Bone marrow aspirate smear — 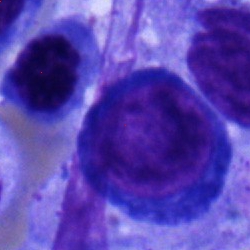 The cell shown is a pronormoblast.